Bone marrow smear · 250×250 px · 40× objective, oil immersion: 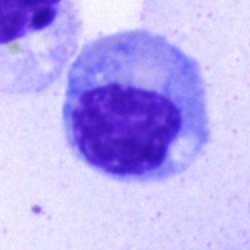Classification: erythroblast.